Peripheral blood smear: 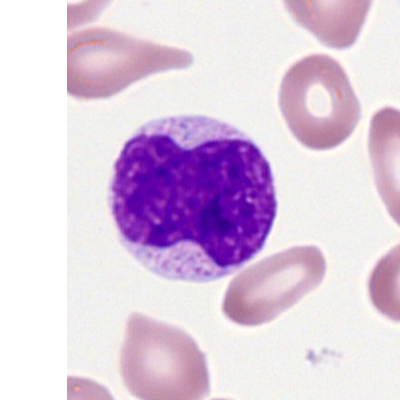Specimen: peripheral blood smear.
Morphological class: myeloid blast.
Lineage: myeloid.